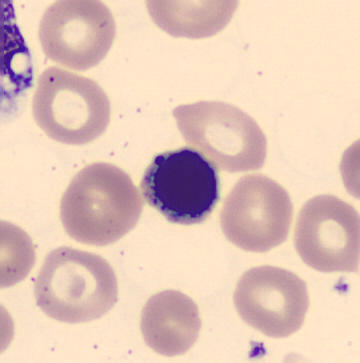 Q: Which cell type is shown here?
A: It is an erythroblast.